Bone marrow aspirate smear · image size 250×250
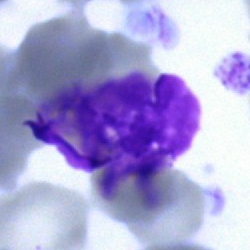Morphology — artefact.